Bone marrow smear
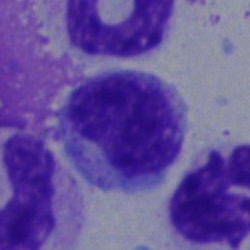Q: What is shown here?
A: Lymphocyte.